Peripheral blood smear.
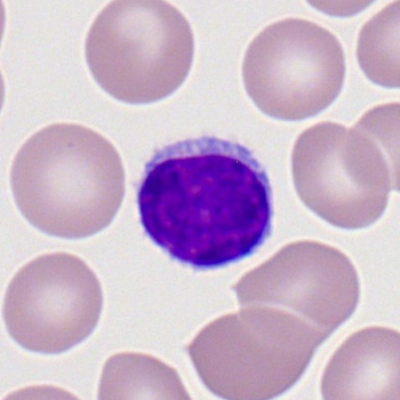

Cell at the center identified as a lymphocyte.